40× objective, oil immersion · bone marrow aspirate smear.
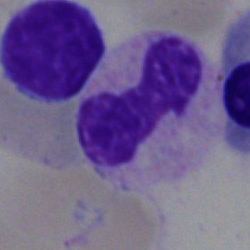Impression → segmented neutrophil.